Peripheral blood smear
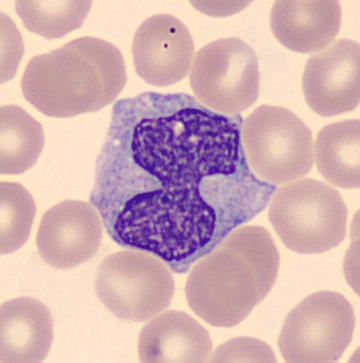
Morphological class — monocyte.